Bone marrow aspirate smear — 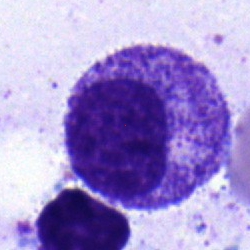
Classification: myelocyte.